Bone marrow aspirate smear
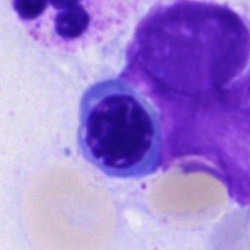

A nucleated red cell.